40× objective, oil immersion · bone marrow smear:
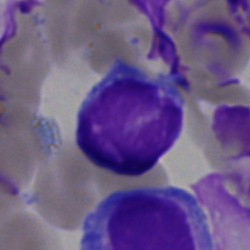
Cell: lymphocyte.